Bone marrow aspirate smear — 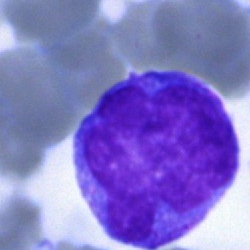
Q: What cell is this?
A: This is a lymphocyte (immature).